40× oil immersion · bone marrow aspirate smear.
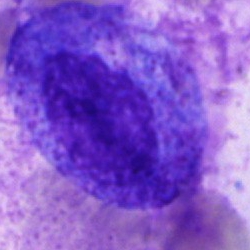

Specimen: bone marrow smear.
Classification: progranulocyte.
Lineage: myeloid.